Bone marrow aspirate smear
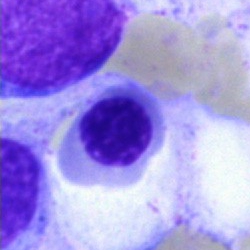

Cell type: erythroblast.